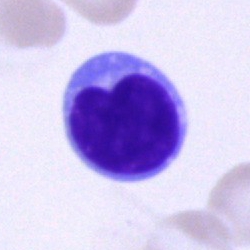
The cell shown is a lymphocyte.